Peripheral blood film
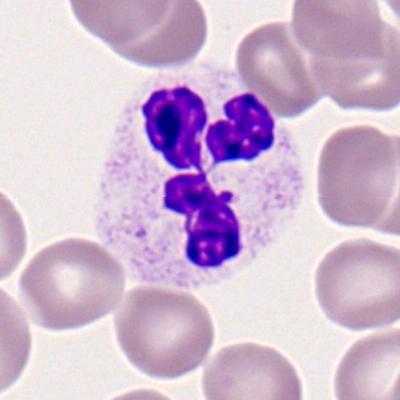Polymorphonuclear neutrophil.